May-Grünwald-Giemsa stain; brightfield microscopy, 40× oil immersion; bone marrow aspirate smear — 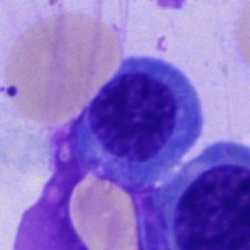
{"cell_type": "normoblast", "lineage": "erythroid"}